Bone marrow smear; image size 250×250:
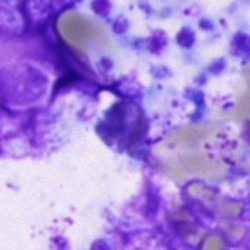

{"cell_type": "artifact"}